Bone marrow smear; brightfield, 40× oil-immersion objective; single-cell crop — 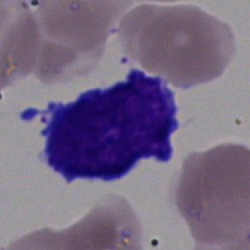
The classification is blast cell.